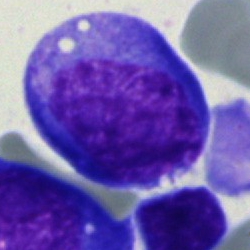 This is a blast.